Bone marrow smear; 40× oil immersion — 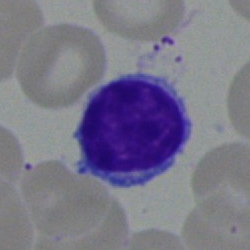

Q: What is the morphological classification of this cell?
A: It is a lymphocyte.